Bone marrow smear; single-cell crop: 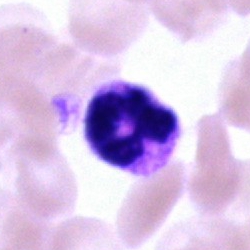

Morphology consistent with a polymorphonuclear neutrophil.